Bone marrow aspirate smear:
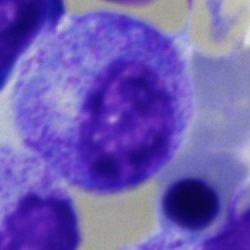
A promyelocyte.